Bone marrow smear — 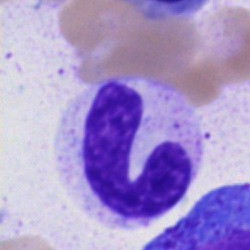Morphology consistent with a stab cell.